250 by 250 pixels · cropped around one cell · bone marrow aspirate smear — 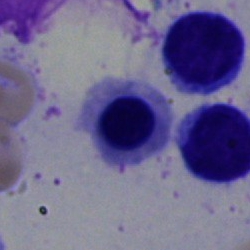 This is a nucleated red cell.